Bone marrow smear:
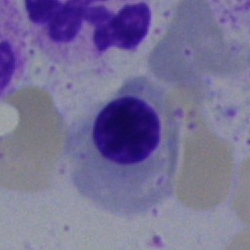
This is a nucleated red cell.